Bone marrow smear:
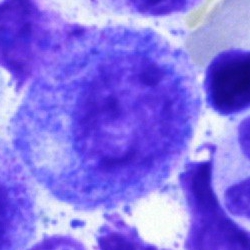 Specimen: bone marrow smear.
Morphological class: promyelocyte.